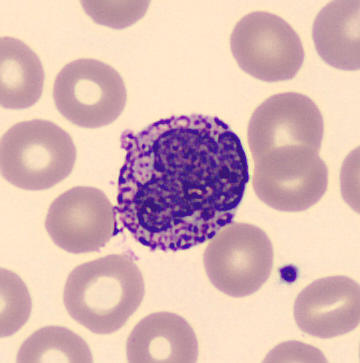Showing a basophil. Preparation: Peripheral blood film.